Bone marrow aspirate smear; 40× oil immersion; image size 250×250
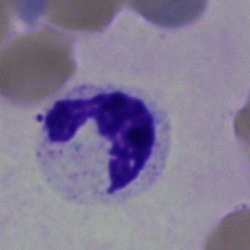Q: What cell is this?
A: Segmented neutrophil.